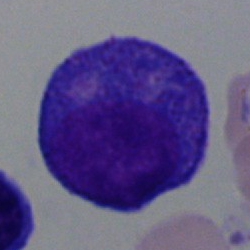 Cell = promyelocyte.